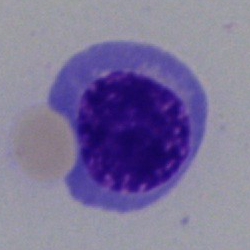
Q: What is the morphological classification of this cell?
A: Normoblast.